Peripheral blood film — 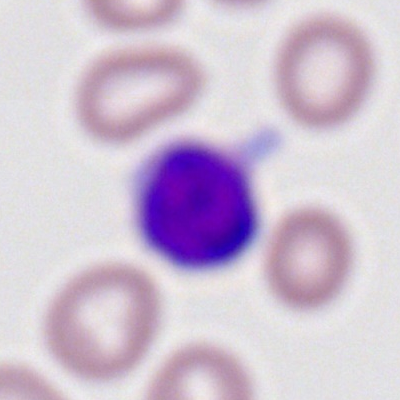
Q: What is shown here?
A: This is a typical lymphocyte.